400×400 px · peripheral blood film · Romanowsky stain — 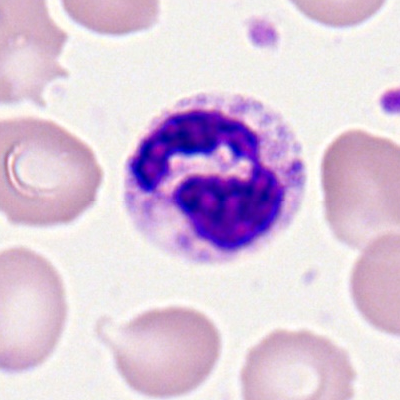 The cell shown is a segmented neutrophil.